Bone marrow aspirate smear — 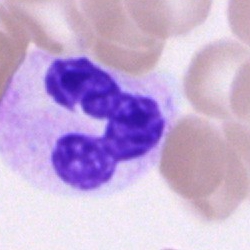

Cell type = neutrophil (segmented).